Bone marrow aspirate smear; single-cell crop: 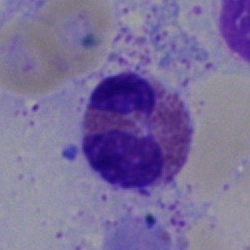Q: What type of cell is this?
A: Eosinophil.